Bone marrow aspirate smear — 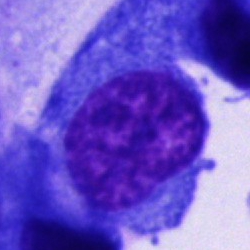 The classification is other cell.